Bone marrow aspirate smear · 40× objective, oil immersion
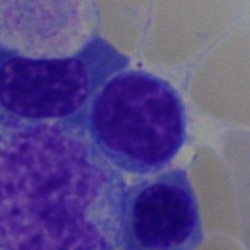

Lymphocyte.